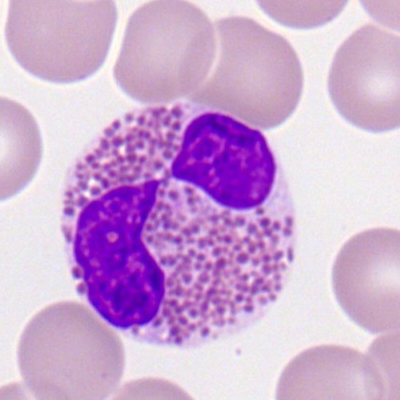The cell shown is an eosinophil.